May-Grünwald-Giemsa/Pappenheim stain. Bone marrow aspirate smear:
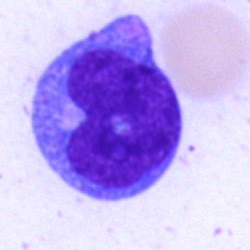 Cell type: lymphocyte.